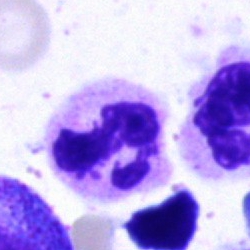

Q: What is the morphological classification of this cell?
A: It is a segmented neutrophil.